Bone marrow aspirate smear · 40× oil immersion:
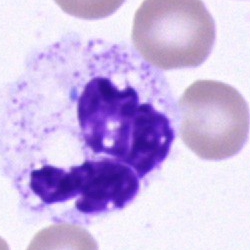 Cell — segmented neutrophil.